Peripheral blood film:
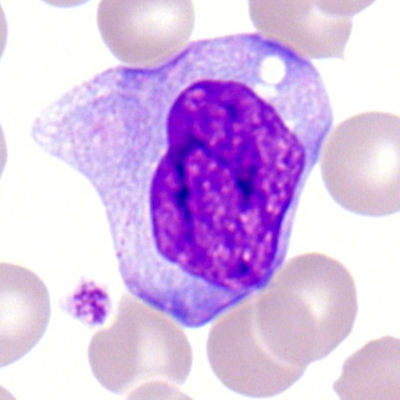
This is a monocyte.